Peripheral blood smear · cell of interest centered in the field: 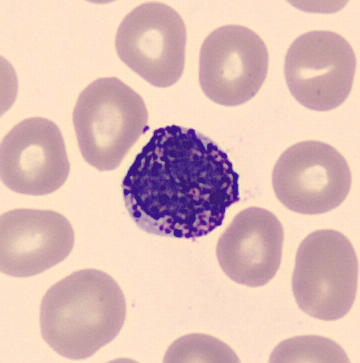 A basophilic granulocyte.